Bone marrow smear · cropped around one cell — 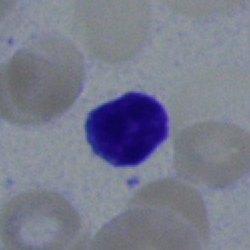This is a lymphocyte.